Bone marrow smear. Single-cell crop.
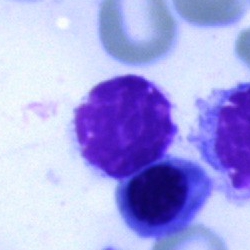

The cell shown is an artefact.